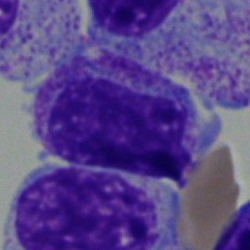

Cell type = myelocyte.